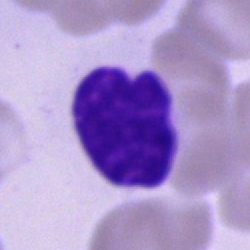
Q: What is shown here?
A: An artifact.